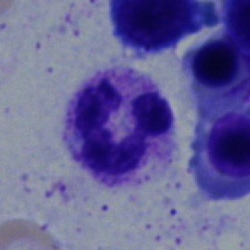 Segmented neutrophil.